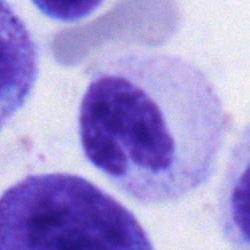 {"cell_type": "stab cell", "lineage": "myeloid"}